Bone marrow smear · brightfield, 40× oil-immersion objective · May-Grünwald-Giemsa/Pappenheim stain
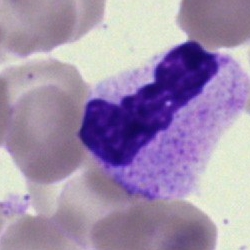Cell at the center identified as a neutrophil (segmented).